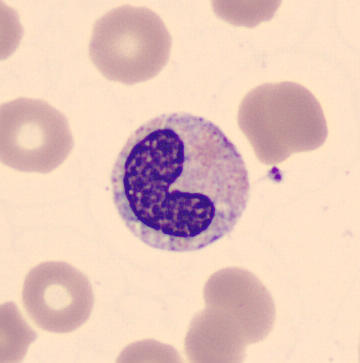 Preparation: Image size 360×363 · peripheral blood film.
A band-form neutrophil.